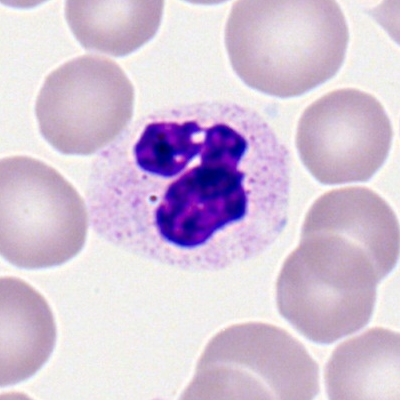 Polymorphonuclear neutrophil.